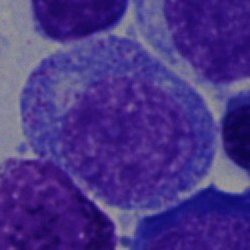 {"cell_type": "progranulocyte", "lineage": "myeloid"}